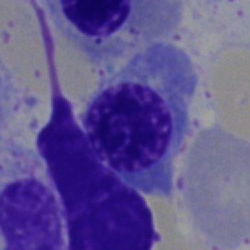 Morphology — normoblast.